Bone marrow smear: 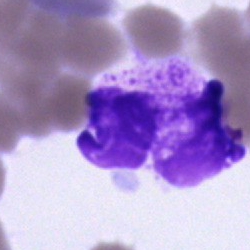
{"cell_type": "artifact"}